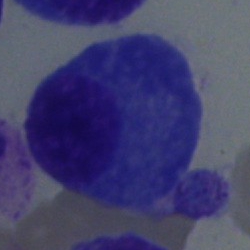Q: What cell is this?
A: A plasma cell.